Bone marrow smear; cropped around one cell
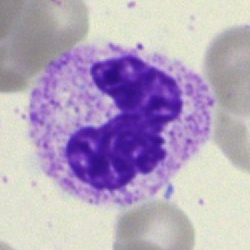
Q: Identify the cell.
A: This is a band neutrophil.